Bone marrow smear.
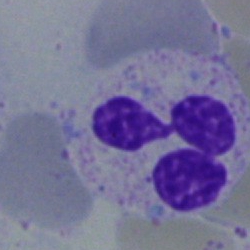

Specimen: bone marrow aspirate smear.
Cell: polymorphonuclear neutrophil.